Bone marrow smear.
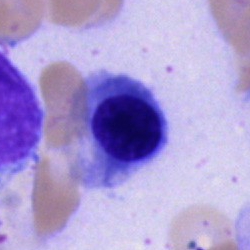Nucleated red blood cell.